Bone marrow smear. 40× oil immersion
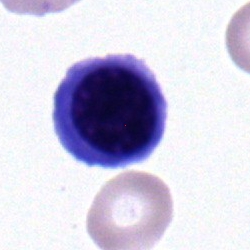 Q: Identify the cell.
A: A lymphocyte.